Bone marrow smear: 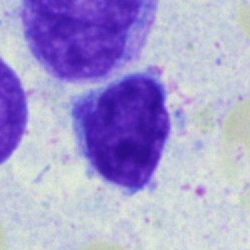{"cell_type": "lymphocyte"}